Bone marrow smear.
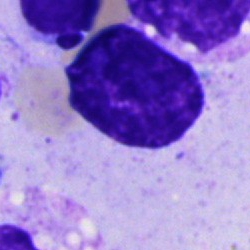
Q: What is shown here?
A: An artifact.